Bone marrow aspirate smear — 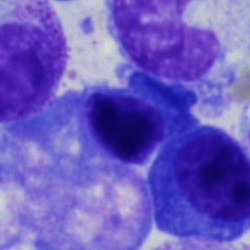
Morphological class — plasma cell.